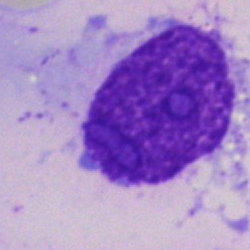
Cell type = artefact.